400×400 px · peripheral blood film:
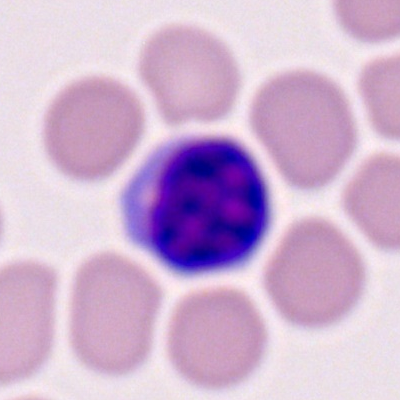
Morphology consistent with a lymphocyte.